Bone marrow aspirate smear — 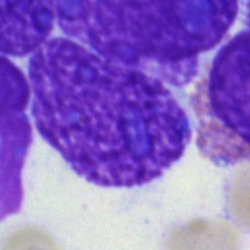 Impression — artifact.